Bone marrow smear: 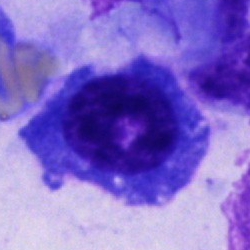 The cell type is cell not matching the other categories.